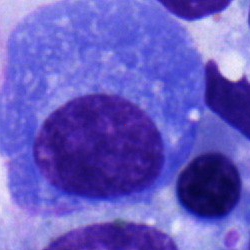

Q: What type of cell is this?
A: It is a plasmacyte.